Bone marrow aspirate smear — 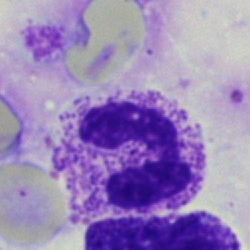 Morphological class = polymorphonuclear neutrophil.